Bone marrow smear:
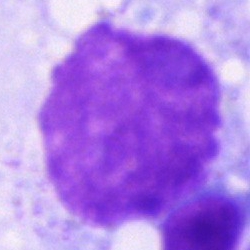Q: What is shown here?
A: It is an artifact.